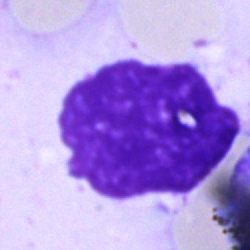
The classification is artefact.